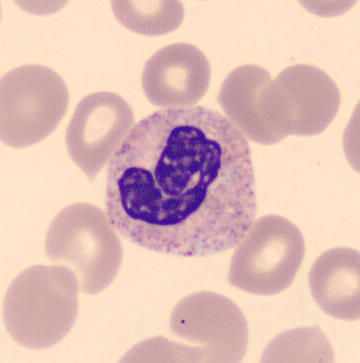Cell = segmented neutrophil.